Cropped around one cell. Brightfield microscopy, 40× oil immersion. Bone marrow aspirate smear — 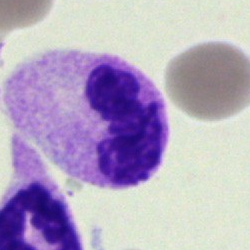This is a segmented neutrophil.